Bone marrow smear — 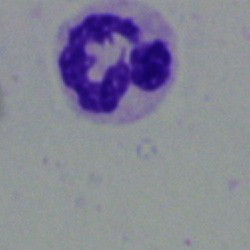Q: What type of cell is this?
A: It is a neutrophil (segmented).